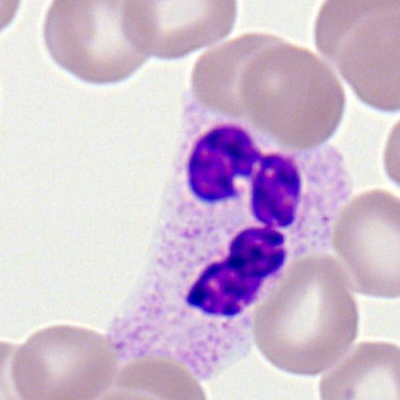The cell is polymorphonuclear neutrophil.